40× oil immersion · bone marrow smear.
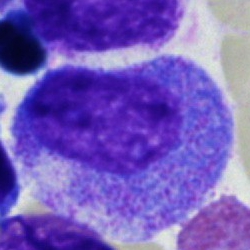Q: What is shown here?
A: It is a promyelocyte.